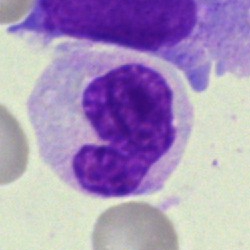 Morphological class: monocyte.